Field centered on one cell · bone marrow smear:
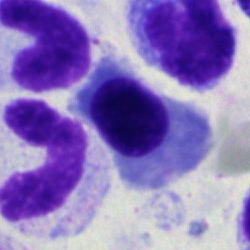

Specimen: bone marrow aspirate smear.
Classification: normoblast.
Lineage: erythroid.